Field centered on one cell. Bone marrow aspirate smear: 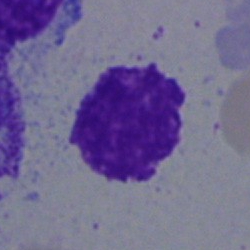

{"cell_type": "artefact"}